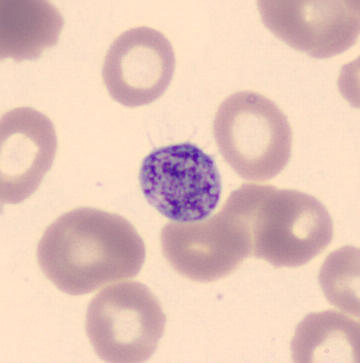

360×363. Peripheral blood smear. May Grünwald-Giemsa stain.
Showing a thrombocyte.